100× objective, oil immersion. Peripheral blood smear. 400×400 px.
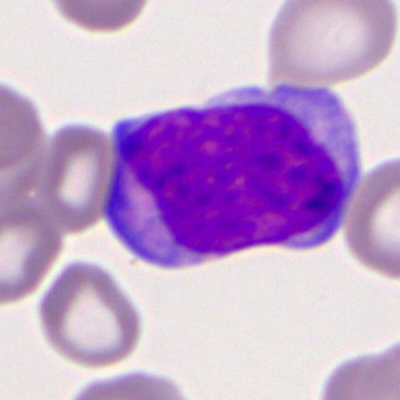Myeloid blast.